Bone marrow aspirate smear — 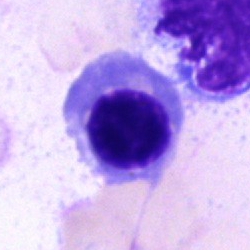

Cell type — erythroblast.